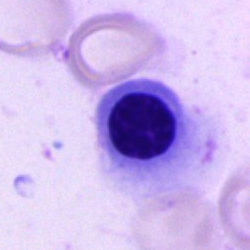 The cell type is erythroblast.